250×250 px; 40× objective, oil immersion; bone marrow aspirate smear.
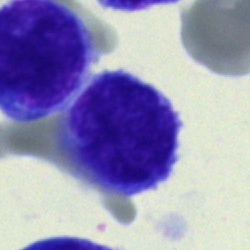
{"cell_type": "lymphocyte", "lineage": "lymphoid"}